May-Grünwald-Giemsa stain. Bone marrow aspirate smear: 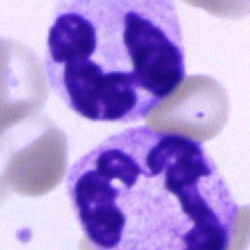 Impression — segmented neutrophil.